Bone marrow aspirate smear. 250×250
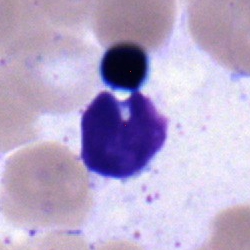

A lymphocyte.